40× objective, oil immersion · bone marrow smear.
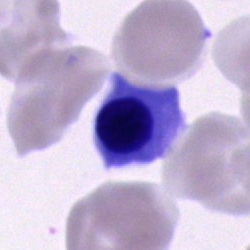Q: What is shown here?
A: This is a nucleated red cell.